Bone marrow smear.
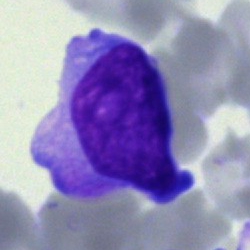A blast.